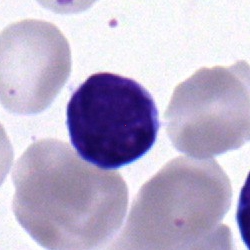Cell: lymphocyte.